Bone marrow smear
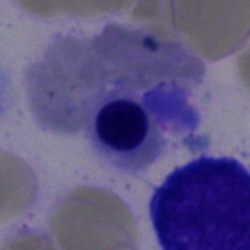Q: What is shown here?
A: It is an erythroblast.